Bone marrow aspirate smear; cell of interest centered in the field
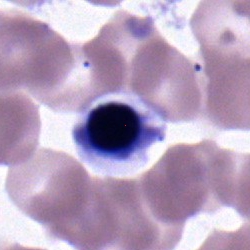
Classification: nucleated red blood cell.